Image size 250×250; bone marrow smear; cell of interest centered in the field: 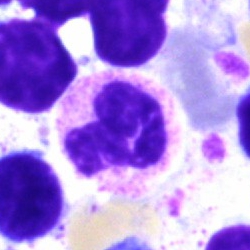 Morphology → segmented neutrophil.